Bone marrow aspirate smear. Cropped around one cell. 250×250 px: 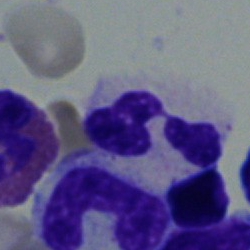
Classification — segmented neutrophil.